Bone marrow aspirate smear; MGG-stained; brightfield, 40× oil-immersion objective.
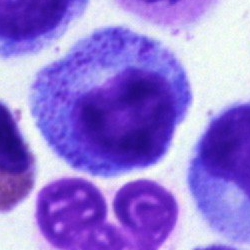

This is a progranulocyte.